Bone marrow aspirate smear — 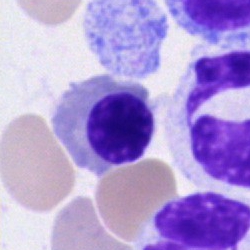Morphological class: normoblast.